Bone marrow smear: 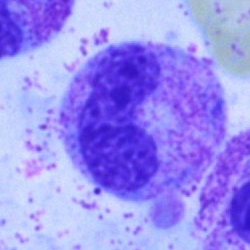Showing a band neutrophil.